Bone marrow aspirate smear; MGG-stained: 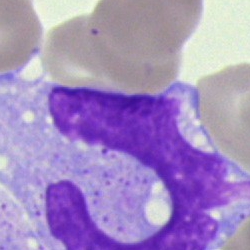 Classification = monocyte.